Image size 250×250; bone marrow aspirate smear: 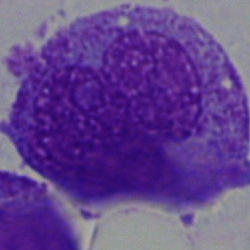Specimen: bone marrow smear.
Cell: blast cell.